Bone marrow smear · MGG-stained · single-cell crop.
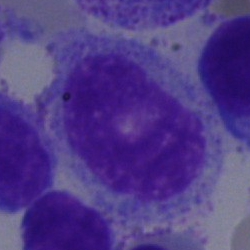 Showing a promyelocyte.